Bone marrow aspirate smear — 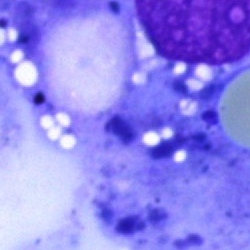 Classification — artifact.